Brightfield microscopy, 40× oil immersion · bone marrow smear · field centered on one cell
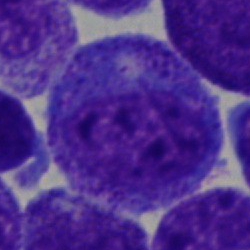

Cell at the center identified as a progranulocyte.